Bone marrow aspirate smear
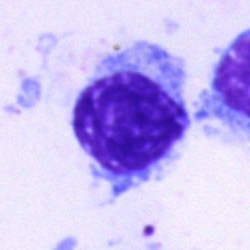 Specimen: bone marrow smear.
Morphological class: lymphocyte.
Lineage: lymphoid.